40× objective, oil immersion; bone marrow aspirate smear:
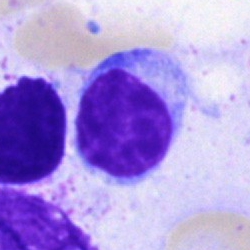 Morphology → lymphocyte.